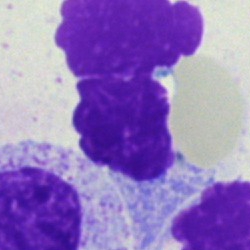 Cell = artefact.